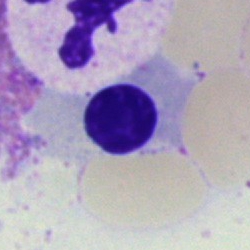

Morphology → erythroblast.